Peripheral blood film: 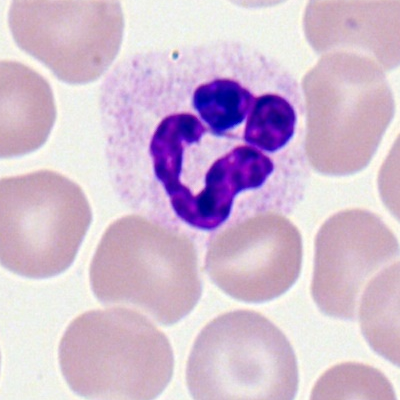Cell type = neutrophil (segmented).